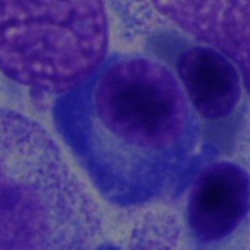 A plasmacyte on a bone marrow smear.